Bone marrow aspirate smear: 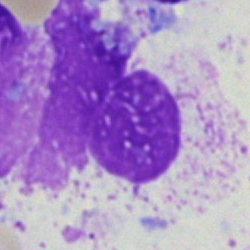

This is an artefact.